Bone marrow aspirate smear.
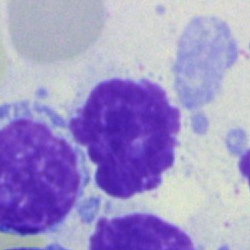
Morphological class: lymphocyte.